Bone marrow aspirate smear; 40× oil immersion — 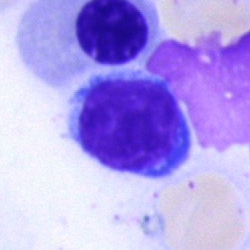

Showing a lymphocyte.